Bone marrow aspirate smear — 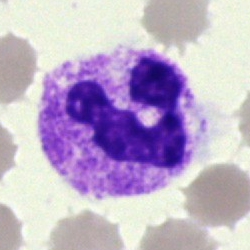 Classification = segmented neutrophil.